Bone marrow smear.
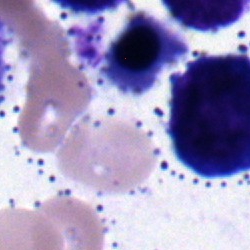
This is a nucleated red cell.